Bone marrow smear. 250 by 250 pixels. Single-cell crop — 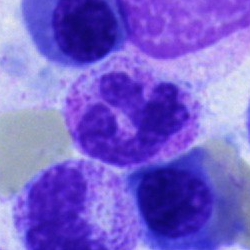

Q: What type of cell is this?
A: Neutrophil (segmented).